40× objective, oil immersion; bone marrow smear: 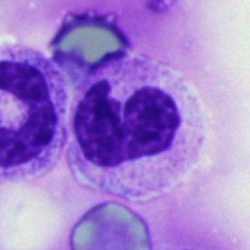

Cell = neutrophil (segmented).